Bone marrow aspirate smear; cropped around one cell; brightfield microscopy, 40× oil immersion: 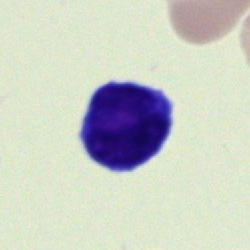
Q: What type of cell is this?
A: It is a lymphocyte.